Bone marrow aspirate smear; cell of interest centered in the field — 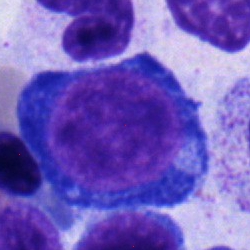 A proerythroblast.